MGG-stained. Image size 250×250. Bone marrow aspirate smear: 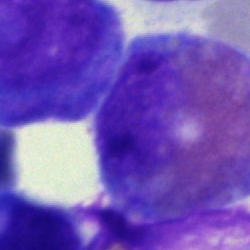

Q: Identify the cell.
A: Eosinophilic granulocyte.